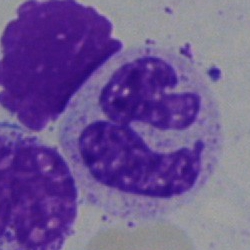Q: What is the morphological classification of this cell?
A: A neutrophil (segmented).